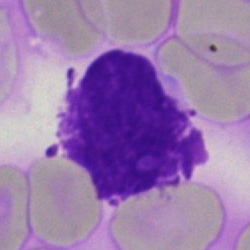

Specimen: bone marrow aspirate smear.
Cell: artifact.